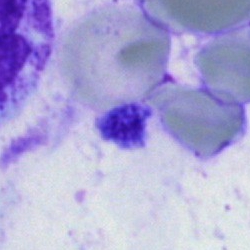
Cell type — artifact.